Image size 250×250. Bone marrow aspirate smear: 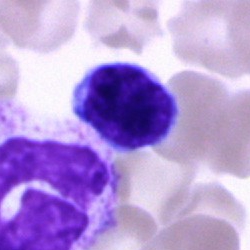
Impression — lymphocyte.